Peripheral blood film.
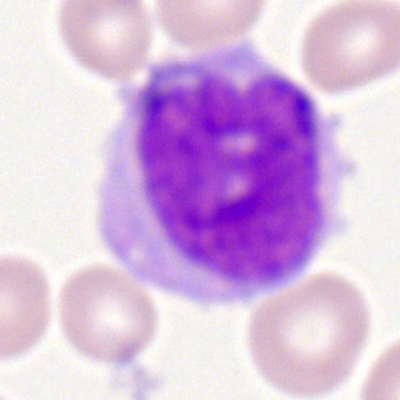Monocyte.